400 by 400 pixels · peripheral blood smear:
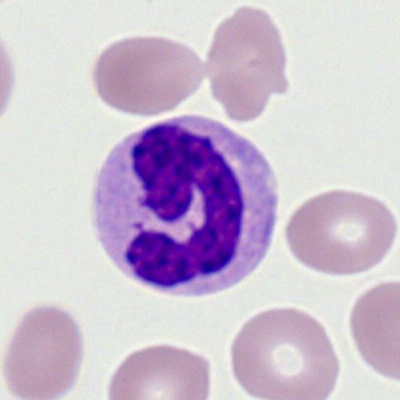
Cell type: neutrophil (segmented).